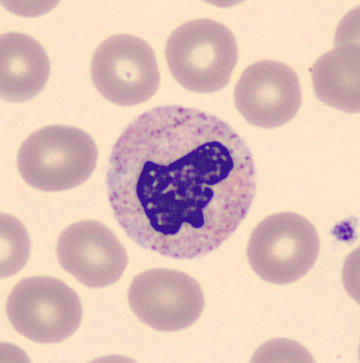

Identified as a neutrophil (band).